Image size 250×250; bone marrow smear — 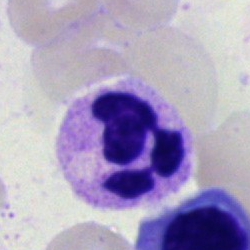Morphology → polymorphonuclear neutrophil.